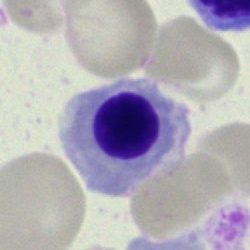 Impression — nucleated red blood cell.